Bone marrow smear: 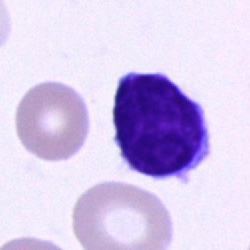

The classification is lymphocyte.